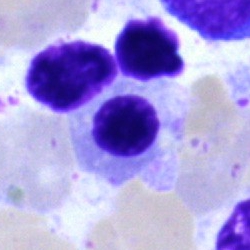

Q: What is shown here?
A: It is an erythroblast.